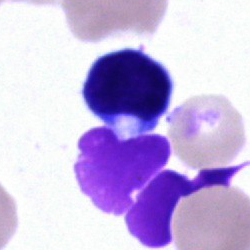 Bone marrow smear showing an artefact.